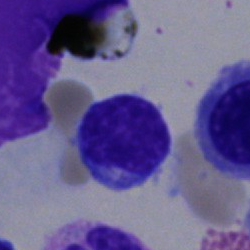
A lymphocyte on a bone marrow smear.